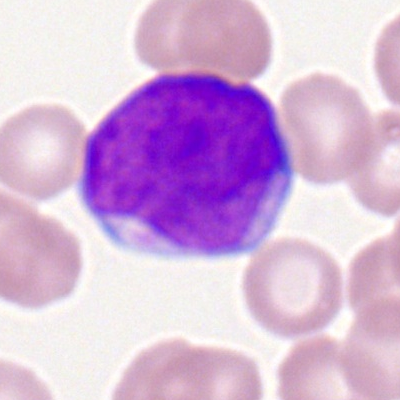
A myeloid blast.